Peripheral blood film.
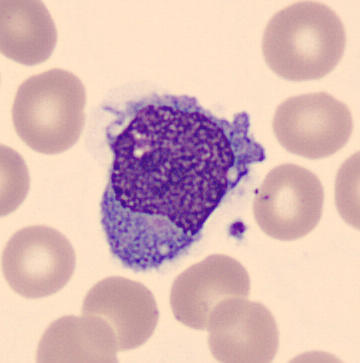Impression → monocyte.